Bone marrow aspirate smear.
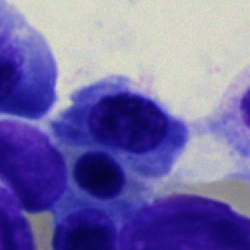

Showing a nucleated red blood cell.